250×250 px; bone marrow smear:
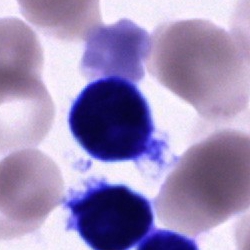 Unidentifiable cell.